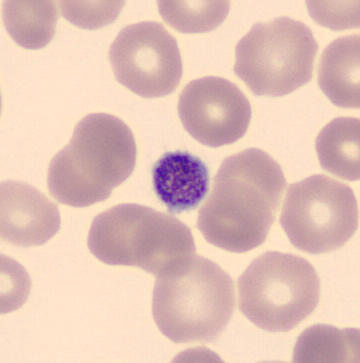 Q: What is shown here?
A: This is a thrombocyte. Preparation: Peripheral blood smear.